Bone marrow aspirate smear
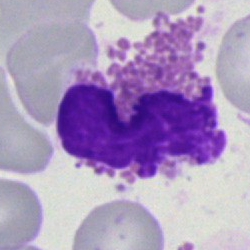{"cell_type": "eosinophilic granulocyte", "lineage": "myeloid"}